Bone marrow aspirate smear · cell of interest centered in the field — 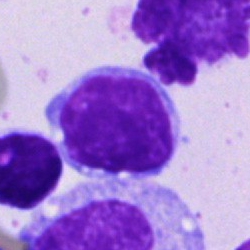This is a lymphocyte.